Bone marrow aspirate smear: 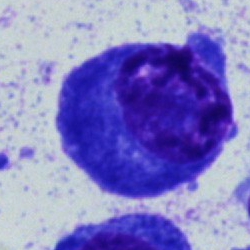 The cell is plasma cell.